Bone marrow aspirate smear. Brightfield microscopy, 40× oil immersion.
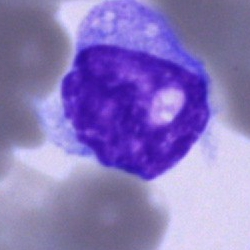 Morphology consistent with a monocyte.